Bone marrow aspirate smear:
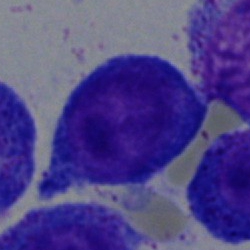
Q: What type of cell is this?
A: This is a pronormoblast.